40× objective, oil immersion · 250×250 · bone marrow aspirate smear
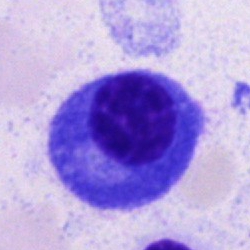
Classification: plasmacyte.